Peripheral blood film.
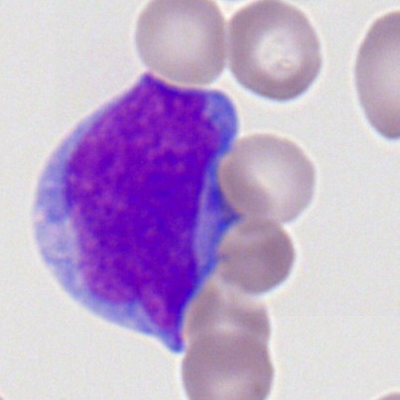

Q: What is shown here?
A: Myeloid blast.